Bone marrow aspirate smear:
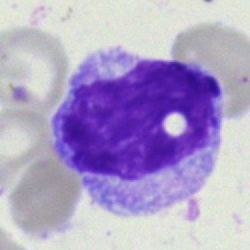
Morphology consistent with a monocyte.